Bone marrow smear.
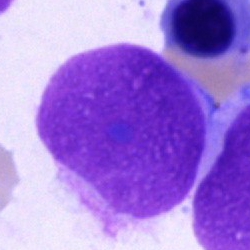

Artefact.